Bone marrow smear · May-Grünwald-Giemsa stain · image size 250×250 — 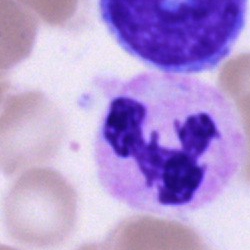 Q: Which cell type is shown here?
A: This is a polymorphonuclear neutrophil.